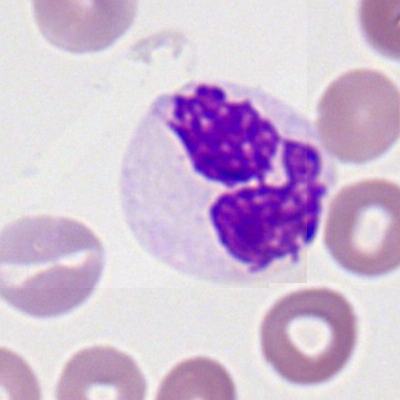

Cell type — segmented neutrophil.